Image size 250×250 · bone marrow aspirate smear:
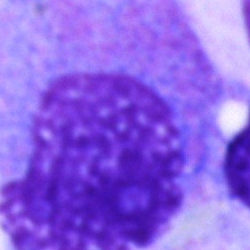
Classification = promyelocyte.